Brightfield, 40× oil-immersion objective; bone marrow smear: 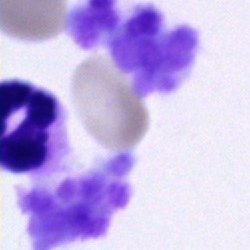

Cell at the center identified as a polymorphonuclear neutrophil.